Bone marrow aspirate smear.
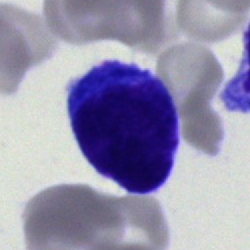 Q: What is the morphological classification of this cell?
A: Blast.